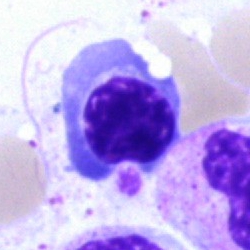
An erythroblast.